Bone marrow smear.
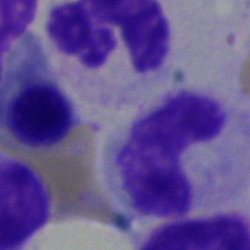
{"cell_type": "band neutrophil", "lineage": "myeloid"}